Bone marrow smear:
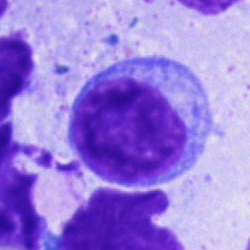

Specimen: bone marrow aspirate smear.
Cell: lymphocyte.